40× oil immersion · May-Grünwald-Giemsa stain · bone marrow aspirate smear.
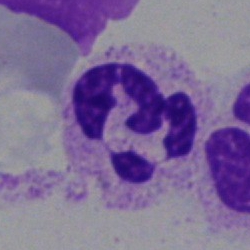

Cell at the center identified as a polymorphonuclear neutrophil.